Peripheral blood film: 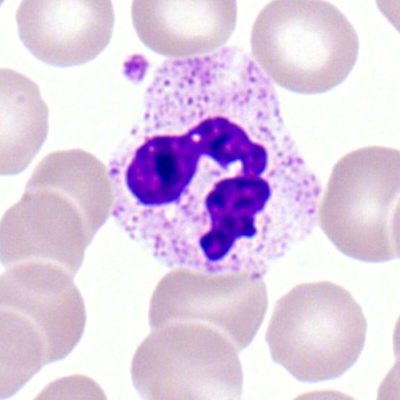The classification is segmented neutrophil.